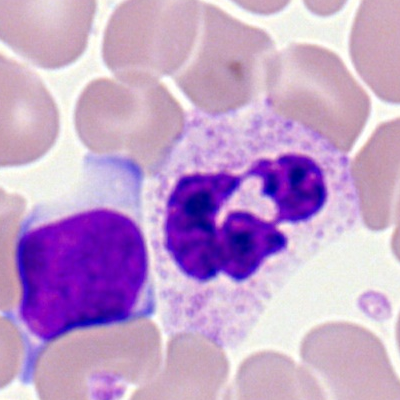

Morphology consistent with a neutrophil (segmented).